Cell of interest centered in the field. Bone marrow aspirate smear. Brightfield, 40× oil-immersion objective
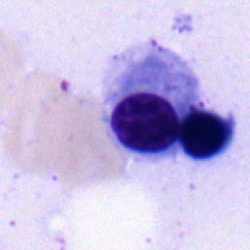This is a nucleated red blood cell.